Bone marrow aspirate smear — 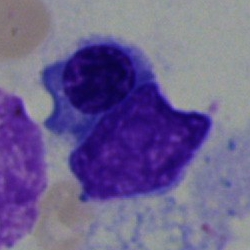 Q: Identify the cell.
A: It is a nucleated red blood cell.